Bone marrow aspirate smear; cell of interest centered in the field:
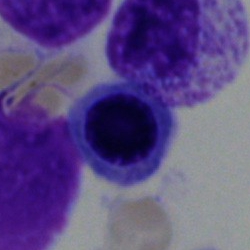Q: What type of cell is this?
A: Nucleated red cell.